Bone marrow aspirate smear · cell of interest centered in the field:
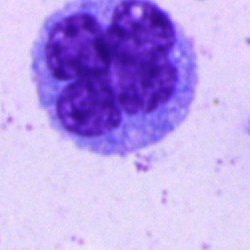Showing a monocyte.